40× oil immersion; bone marrow smear: 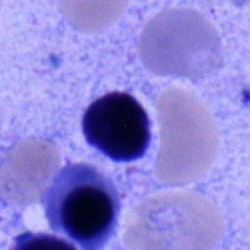

Morphology consistent with a lymphocyte.